Bone marrow smear: 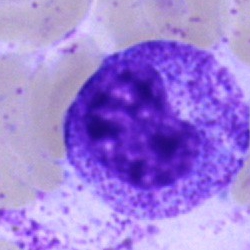Morphology consistent with a progranulocyte.